40× oil immersion; bone marrow smear:
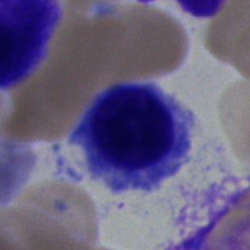 Q: What cell is this?
A: This is a nucleated red cell.